Bone marrow smear.
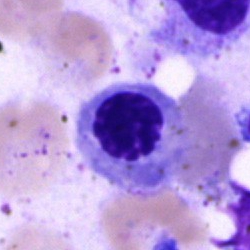 Cell at the center identified as an erythroblast.